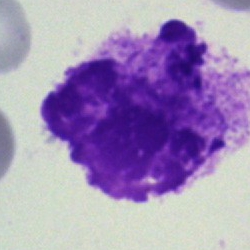

Q: What is shown here?
A: An artefact.